Bone marrow aspirate smear.
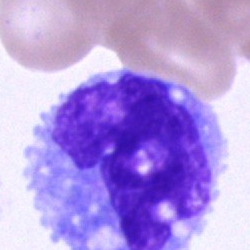

Impression → monocyte.